Bone marrow aspirate smear — 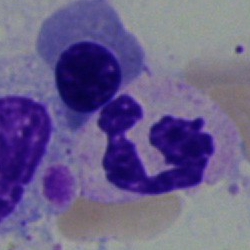The classification is polymorphonuclear neutrophil.